Bone marrow aspirate smear · May-Grünwald-Giemsa stain:
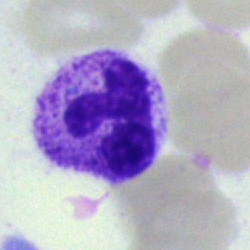

{"cell_type": "segmented neutrophil"}